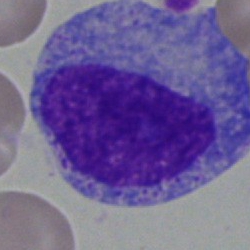{"cell_type": "promyelocyte"}